Image size 250×250; bone marrow aspirate smear
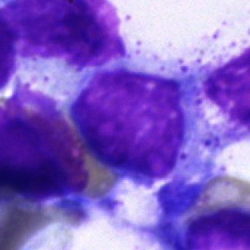
Specimen: bone marrow aspirate smear.
Morphological class: blast.